Bone marrow smear.
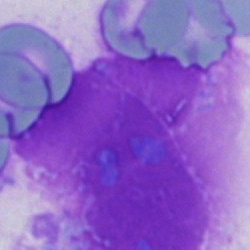 The cell shown is an artifact.